Bone marrow aspirate smear — 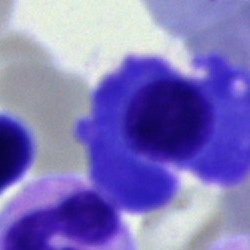 {"cell_type": "plasmacyte", "lineage": "lymphoid"}